Bone marrow smear:
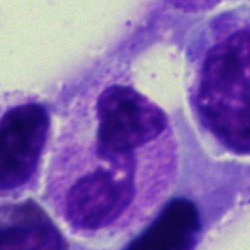 Impression — neutrophil (segmented).